Peripheral blood film:
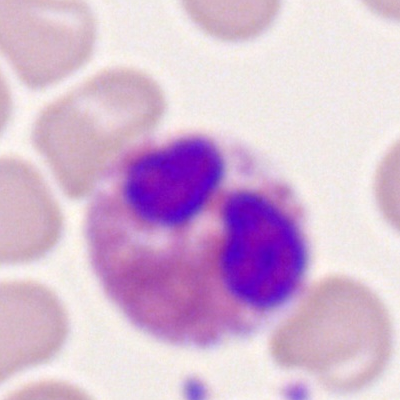

An eosinophilic granulocyte.